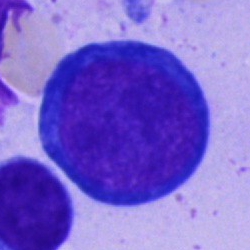 Specimen: bone marrow aspirate smear.
Cell: proerythroblast.
Lineage: erythroid.